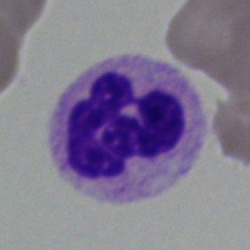A segmented neutrophil.